Bone marrow smear.
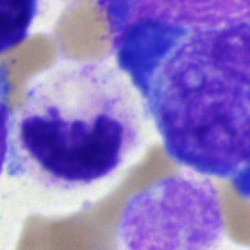Q: What cell is this?
A: Band-form neutrophil.